Bone marrow aspirate smear — 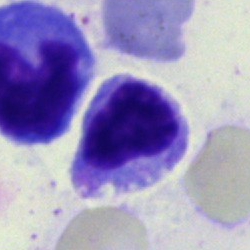 Cell at the center identified as a lymphocyte.